Bone marrow aspirate smear — 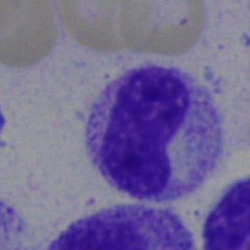

Morphology consistent with a band-form neutrophil.